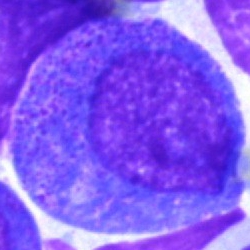 Specimen: bone marrow aspirate smear.
Cell: promyelocyte.